Pappenheim-stained. 250×250 px. Bone marrow aspirate smear
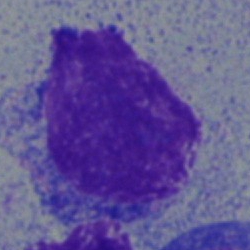Morphological class = blast.